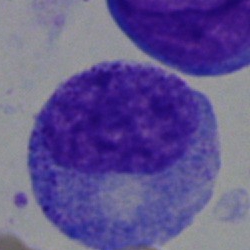

Q: What is shown here?
A: Progranulocyte.